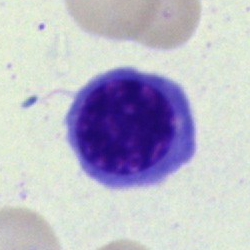
Showing a nucleated red blood cell.